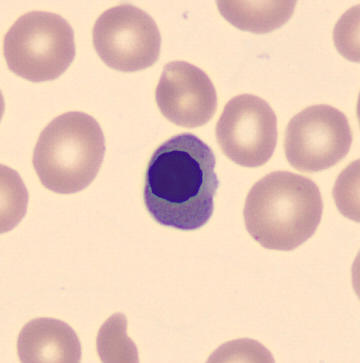

Preparation: Peripheral blood smear. May-Grünwald-Giemsa-stained.
Cell type: erythroblast.